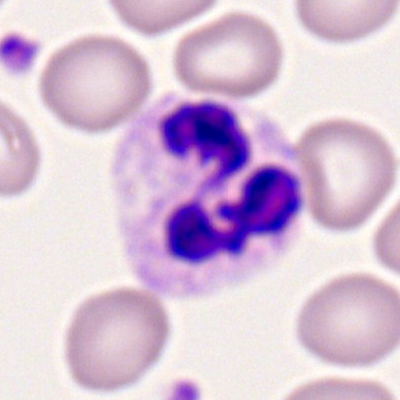
Q: Identify the cell.
A: A segmented neutrophil.